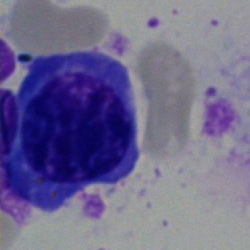
Q: Which cell type is shown here?
A: This is a normoblast.